Bone marrow smear; image size 250×250 — 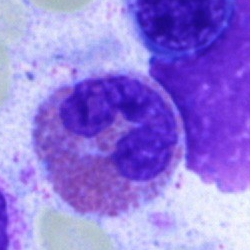 Morphology — eosinophilic granulocyte.